Bone marrow aspirate smear
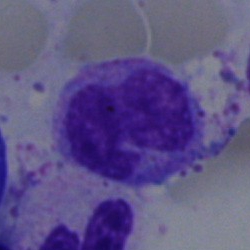Q: What type of cell is this?
A: Monocyte.